Bone marrow smear:
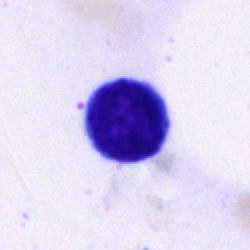

Q: Identify the cell.
A: A lymphocyte.